Bone marrow aspirate smear:
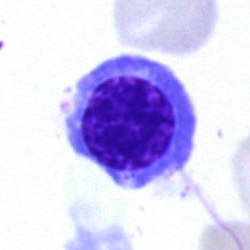

The morphological class is erythroblast.